Bone marrow aspirate smear: 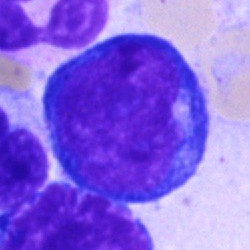 Specimen: bone marrow smear.
Morphological class: pronormoblast.
Lineage: erythroid.